Bone marrow aspirate smear — 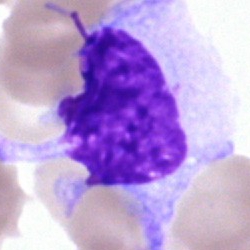

Cell: artifact.